Bone marrow aspirate smear
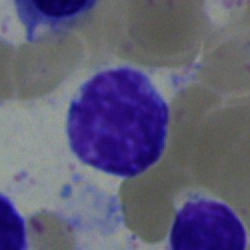
Impression — lymphocyte.